Bone marrow aspirate smear
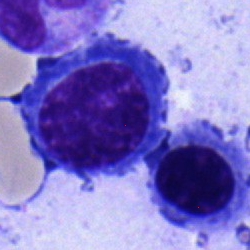Cell type: nucleated red cell.